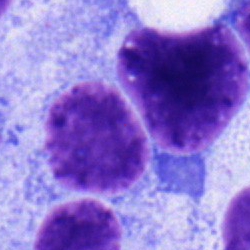 Q: What cell is this?
A: It is a lymphocyte.